Bone marrow aspirate smear:
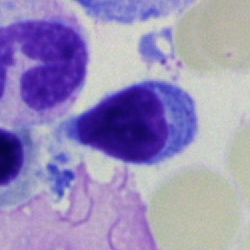

Classification: lymphocyte.